Field centered on one cell; bone marrow smear
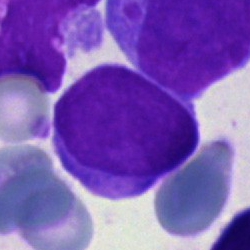 Q: What is shown here?
A: This is a blast.